Bone marrow smear · 40× objective, oil immersion
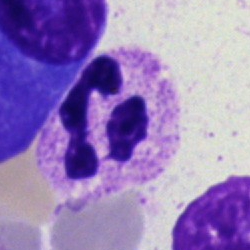
This is a segmented neutrophil.